Bone marrow smear.
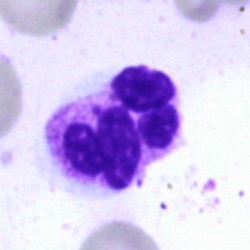

The cell type is polymorphonuclear neutrophil.